Brightfield, 40× oil-immersion objective · bone marrow smear · cell of interest centered in the field.
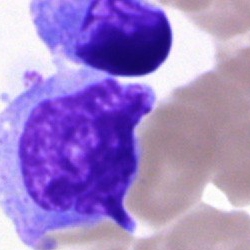 Morphological class: monocyte.